Bone marrow aspirate smear · field centered on one cell — 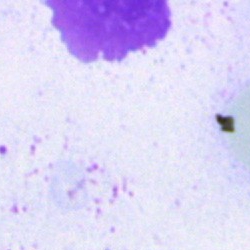
Showing an artifact.